Bone marrow aspirate smear. 250×250. May-Grünwald-Giemsa stain:
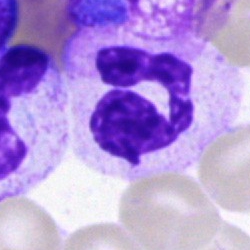

Specimen: bone marrow smear.
Cell type: polymorphonuclear neutrophil.
Lineage: myeloid.